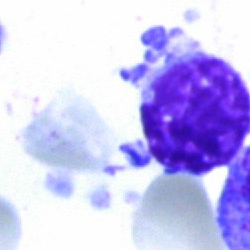Q: What is shown here?
A: This is an artefact.